Bone marrow aspirate smear. 40× objective, oil immersion.
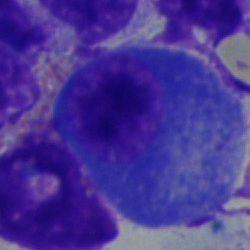
Q: What is shown here?
A: This is a plasma cell.